250×250 px · bone marrow smear
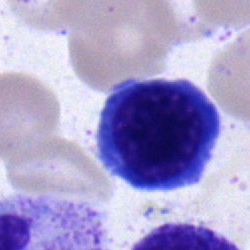
The morphological class is erythroblast.